Bone marrow aspirate smear: 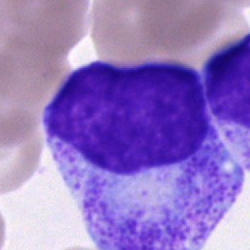
The cell is promyelocyte.